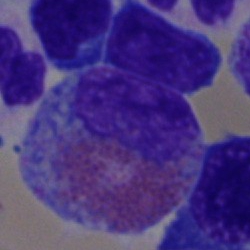 This is an eosinophil.